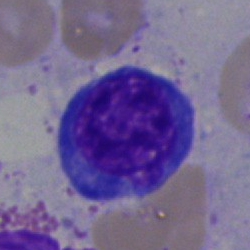

Q: Identify the cell.
A: It is a nucleated red cell.